Bone marrow aspirate smear; single-cell crop; MGG-stained
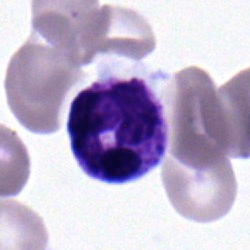 Specimen: bone marrow aspirate smear.
Morphological class: band neutrophil.
Lineage: myeloid.